Bone marrow aspirate smear: 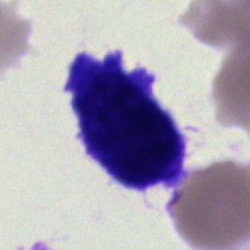 A blast.